Peripheral blood film:
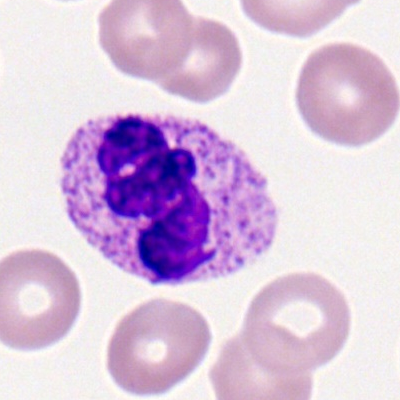
Cell type = segmented neutrophil.